Cell of interest centered in the field; bone marrow aspirate smear; 250×250 px.
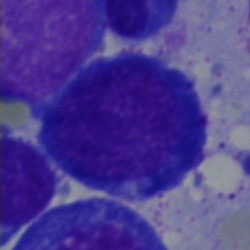 Q: What cell is this?
A: Nucleated red blood cell.